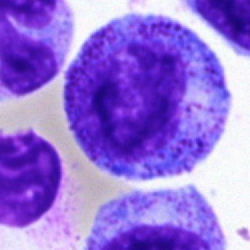

Showing a progranulocyte.